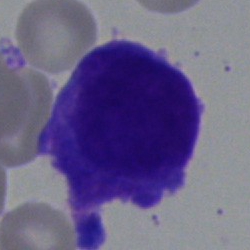Cell type = blast cell.